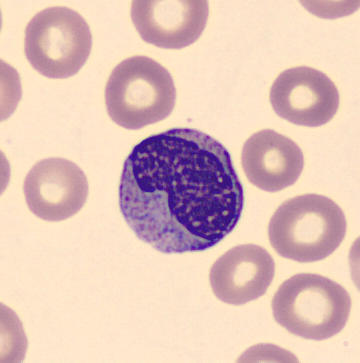
Preparation: Peripheral blood film · 360 by 363 pixels.
Impression → metamyelocyte.